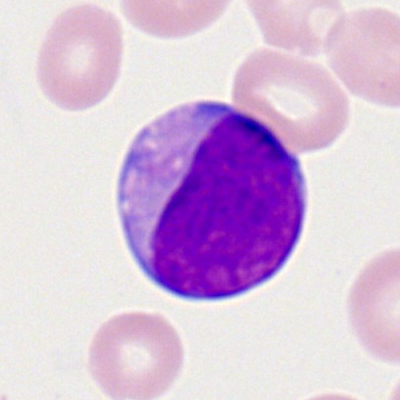

Morphological class = myeloblast.